Bone marrow smear. Field centered on one cell: 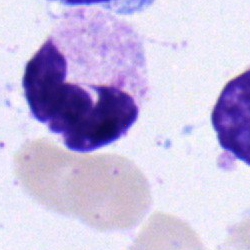 The cell shown is a neutrophil (segmented).